Bone marrow smear — 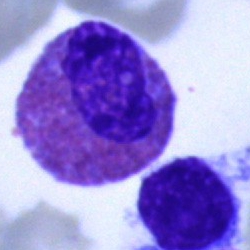Morphology — eosinophil.